250×250 px · bone marrow aspirate smear.
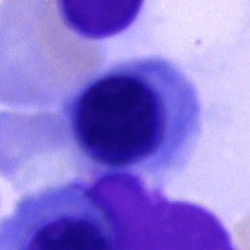
Nucleated red cell.